Bone marrow smear; 250×250; cropped around one cell — 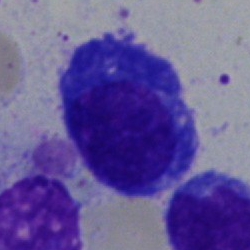Plasma cell.